Peripheral blood smear: 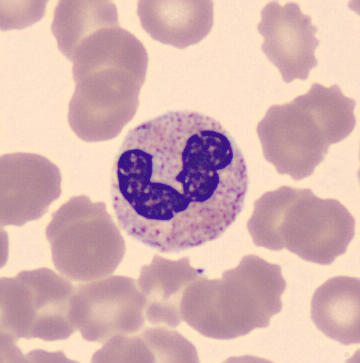

Morphology — neutrophil (segmented).